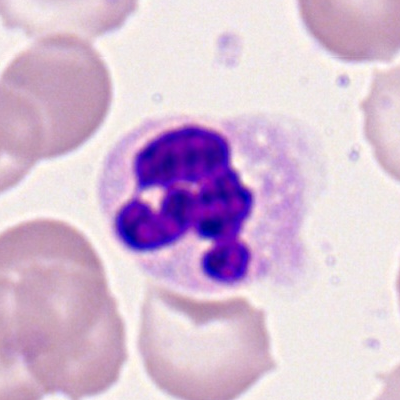
Specimen: peripheral blood film.
Morphological class: polymorphonuclear neutrophil.